MGG-stained. Bone marrow aspirate smear.
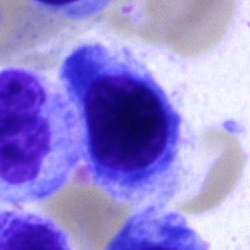

Showing a nucleated red cell.